Bone marrow aspirate smear: 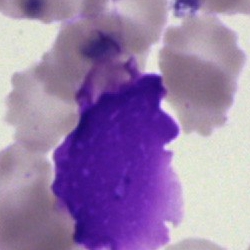
This is an artefact.